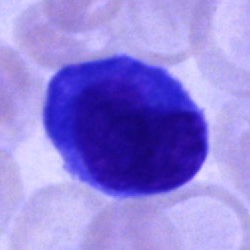Impression — blast.